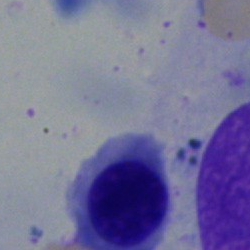 Specimen: bone marrow aspirate smear.
Morphological class: nucleated red blood cell.